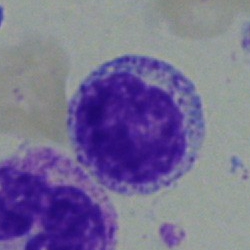

Bone marrow aspirate smear, cell at the center — myelocyte.